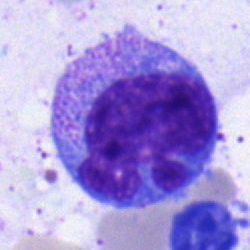

Q: What is the morphological classification of this cell?
A: This is a progranulocyte.